Bone marrow smear; MGG-stained: 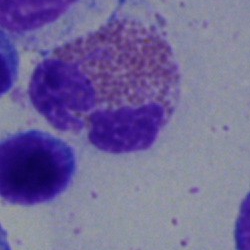Q: What type of cell is this?
A: This is an eosinophilic granulocyte.